Bone marrow smear: 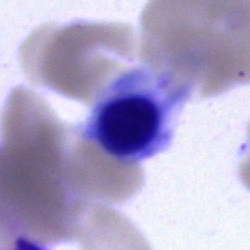

A normoblast.